Brightfield, 40× oil-immersion objective. Bone marrow aspirate smear
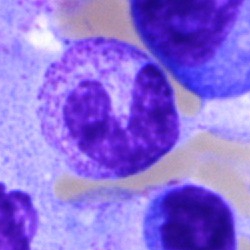 Specimen: bone marrow smear.
Classification: neutrophil (band).
Lineage: myeloid.